Peripheral blood film
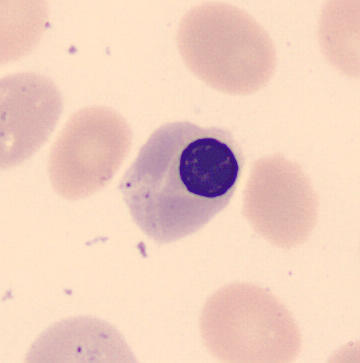 Impression → nucleated red blood cell.